40× oil immersion; bone marrow aspirate smear; image size 250×250
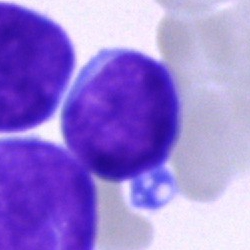

{"cell_type": "blast"}